Bone marrow smear. 250×250 px: 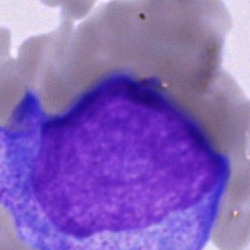

Cell type = promyelocyte.